MGG-stained · bone marrow smear · 40× oil immersion.
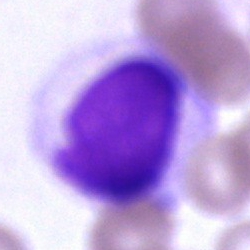 Unidentifiable cell.